Bone marrow smear — 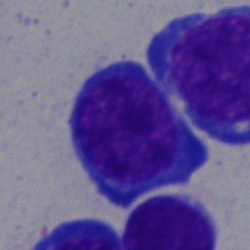
Cell type = normoblast.